Cell of interest centered in the field; bone marrow smear; 40× oil immersion: 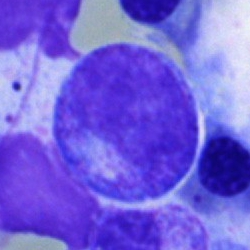
Cell = progranulocyte.